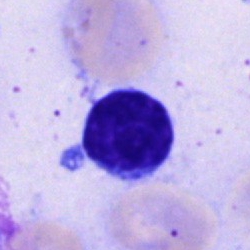 Cell — lymphocyte.